Peripheral blood film
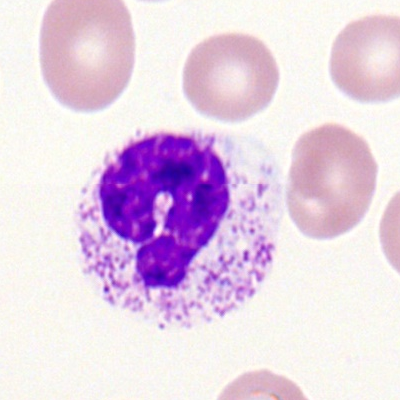
The cell shown is a segmented neutrophil.